Bone marrow aspirate smear.
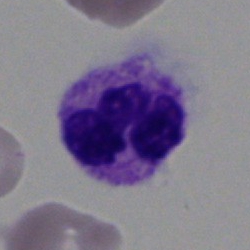 Q: Identify the cell.
A: Neutrophil (segmented).